40× oil immersion; bone marrow aspirate smear: 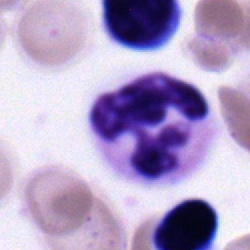

Q: Identify the cell.
A: This is a neutrophil (segmented).